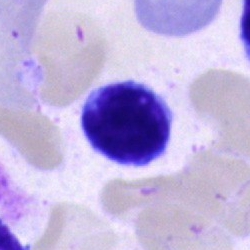This is a lymphocyte.